Bone marrow smear: 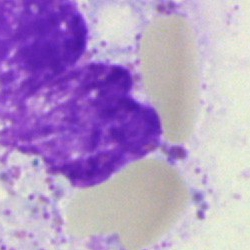

Cell at the center identified as an artefact.